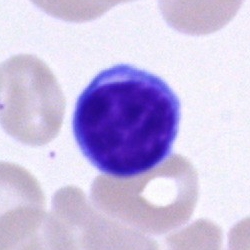
Specimen: bone marrow smear.
Morphological class: lymphocyte.